Bone marrow aspirate smear · 250×250 — 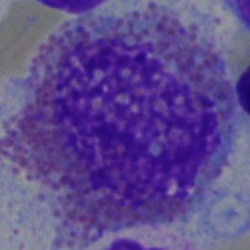

Q: Which cell type is shown here?
A: This is an eosinophil.